Bone marrow aspirate smear; cell of interest centered in the field
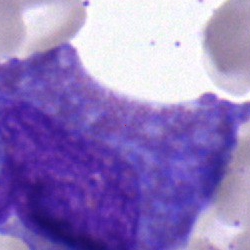

Q: What cell is this?
A: Eosinophil.